Bone marrow aspirate smear — 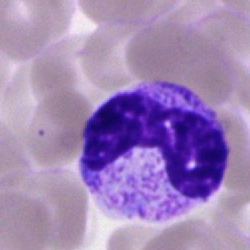

Cell at the center identified as a neutrophil (band).